Pappenheim-stained; bone marrow aspirate smear — 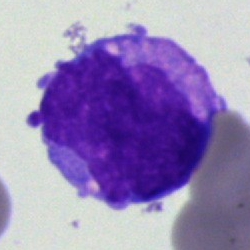

Cell = blast cell.